Bone marrow aspirate smear — 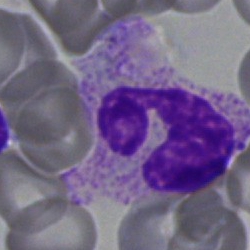 Cell type: polymorphonuclear neutrophil.